Bone marrow aspirate smear. Brightfield, 40× oil-immersion objective — 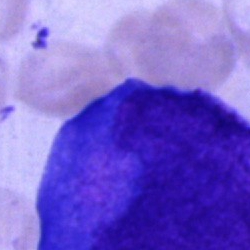
This is a blast.